Bone marrow smear
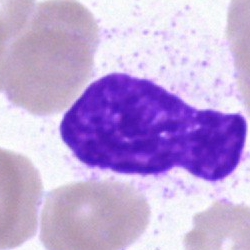 Cell = artefact.